Bone marrow smear
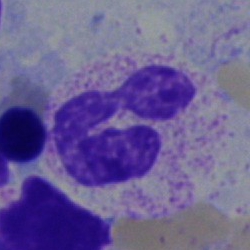 Showing a neutrophil (segmented).